Image size 250×250 · bone marrow aspirate smear: 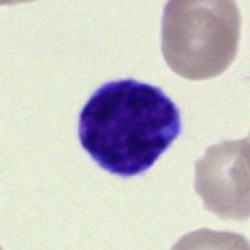 Morphological class: lymphocyte.